Bone marrow smear — 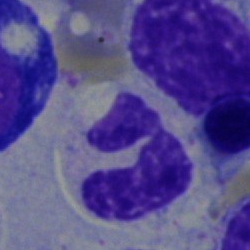
Specimen: bone marrow aspirate smear.
Cell: neutrophil (segmented).
Lineage: myeloid.